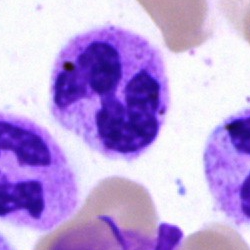 Morphology — segmented neutrophil.